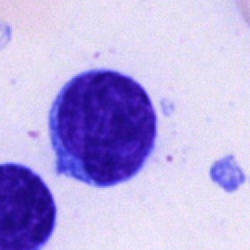
Cell — lymphocyte.